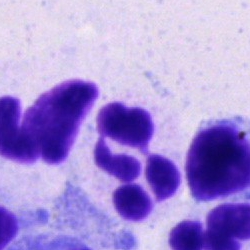The morphological class is polymorphonuclear neutrophil.